Bone marrow smear: 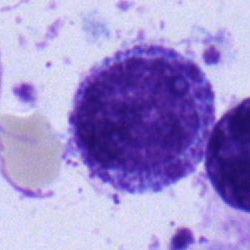Q: What is the morphological classification of this cell?
A: A myelocyte.